Bone marrow smear; brightfield microscopy, 40× oil immersion: 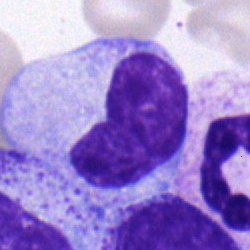Q: What is shown here?
A: Metamyelocyte.